Bone marrow aspirate smear. Brightfield microscopy, 40× oil immersion
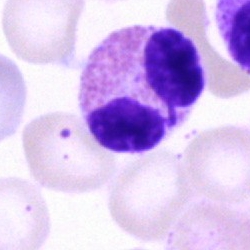
Cell at the center identified as a segmented neutrophil.